Bone marrow aspirate smear · cropped around one cell:
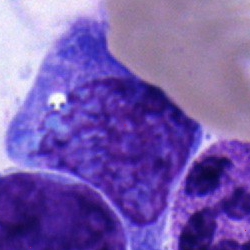 Blast.